Bone marrow aspirate smear · MGG-stained — 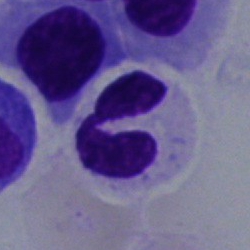Q: What type of cell is this?
A: It is a neutrophil (segmented).